Single-cell crop. Bone marrow aspirate smear.
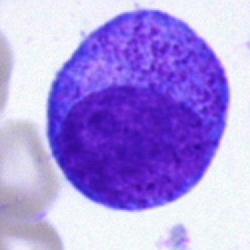

The cell is promyelocyte.